Bone marrow aspirate smear.
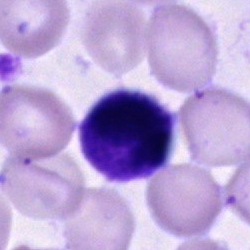

This is an unidentifiable cell.